Bone marrow smear:
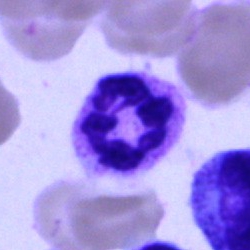
Morphological class — polymorphonuclear neutrophil.